Bone marrow smear — 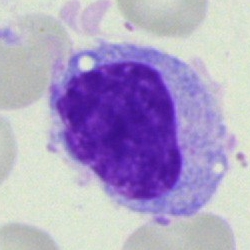
Cell at the center identified as a monocyte.